May-Grünwald-Giemsa/Pappenheim stain; bone marrow aspirate smear; 40× oil immersion — 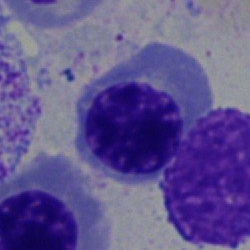
Specimen: bone marrow aspirate smear.
Cell type: nucleated red cell.